Bone marrow aspirate smear: 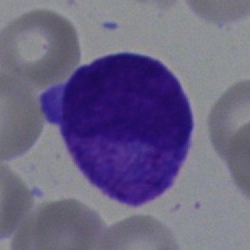Q: What is the morphological classification of this cell?
A: A blast cell.